Peripheral blood smear.
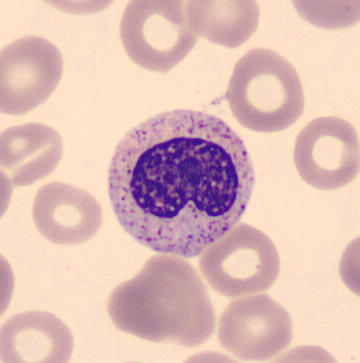

Showing a metamyelocyte.